Bone marrow aspirate smear · cropped around one cell: 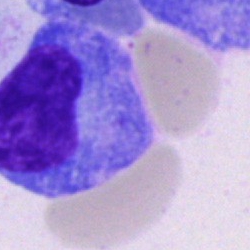 Q: What type of cell is this?
A: It is a plasmacyte.